Peripheral blood film. 100× oil immersion:
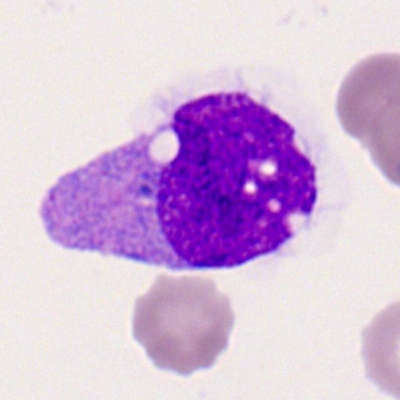

Specimen: peripheral blood film.
Classification: monocyte.